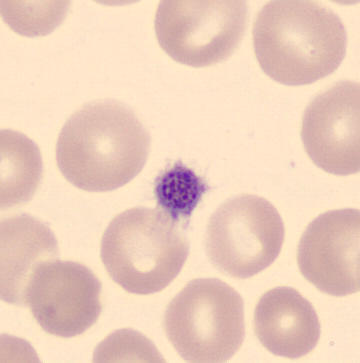
Identified as a platelet (thrombocyte). Preparation: Peripheral blood film · May Grünwald-Giemsa stain.